Brightfield microscopy, 40× oil immersion · bone marrow aspirate smear: 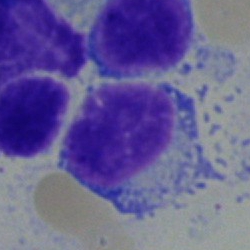
The cell shown is a lymphocyte.